40× oil immersion · bone marrow smear.
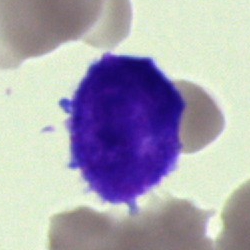

Q: What cell is this?
A: A blast.